Bone marrow smear.
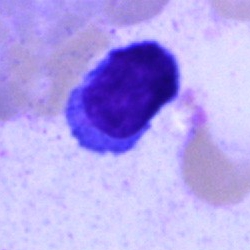

Morphology consistent with a lymphocyte.